Bone marrow smear. Single-cell crop — 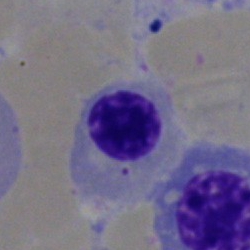The classification is nucleated red cell.